Bone marrow aspirate smear · cropped around one cell · 40× objective, oil immersion — 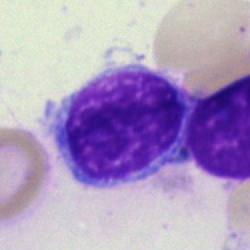
Lymphocyte.